Bone marrow aspirate smear:
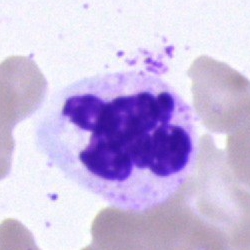

Impression → polymorphonuclear neutrophil.